40× objective, oil immersion. Bone marrow aspirate smear: 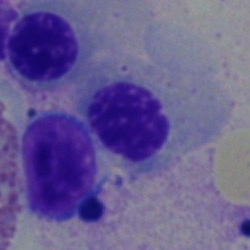
Specimen: bone marrow smear.
Classification: nucleated red blood cell.
Lineage: erythroid.